Bone marrow aspirate smear · 40× oil immersion: 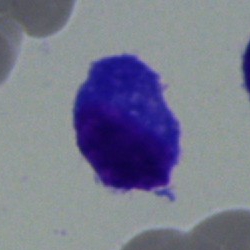

{"cell_type": "plasma cell"}